Bone marrow smear — 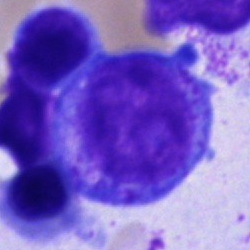

Impression → promyelocyte.